Bone marrow smear:
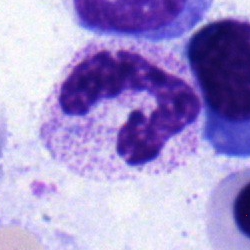

Showing a neutrophil (segmented).